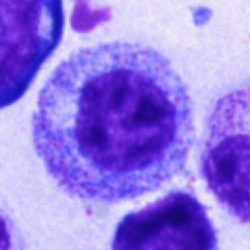

{"cell_type": "myelocyte"}